Bone marrow aspirate smear · single-cell crop — 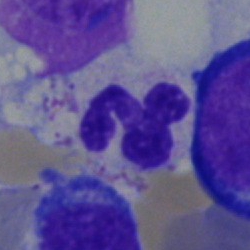

The classification is neutrophil (segmented).